Bone marrow aspirate smear — 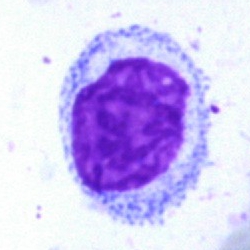Q: What is shown here?
A: This is an artefact.